Peripheral blood smear: 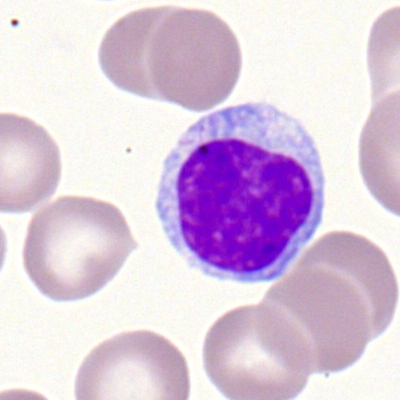 Morphological class = lymphocyte.